Peripheral blood smear. M8 digital microscope (Precipoint), 100× oil immersion.
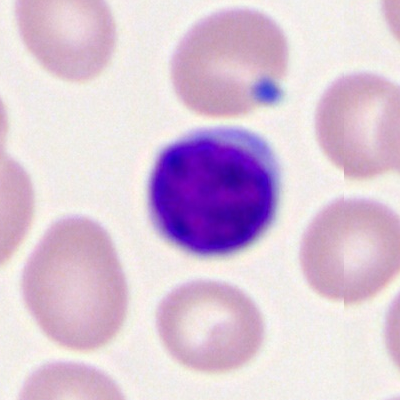Cell at the center identified as a lymphocyte.